Bone marrow smear. May-Grünwald-Giemsa stain — 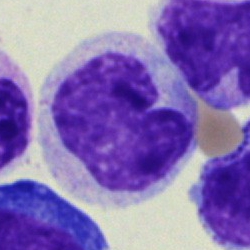
Specimen: bone marrow aspirate smear.
Classification: monocyte.
Lineage: myeloid.